Bone marrow smear
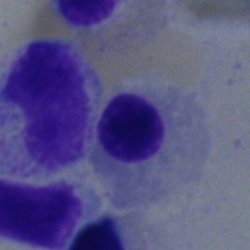

Specimen: bone marrow smear.
Cell type: nucleated red cell.
Lineage: erythroid.